Peripheral blood smear · Romanowsky-stained:
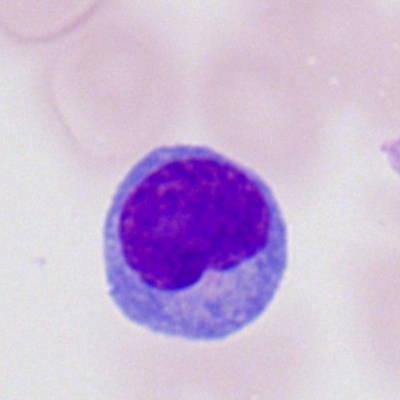
Q: Identify the cell.
A: A lymphocyte.